Bone marrow aspirate smear; image size 250×250 — 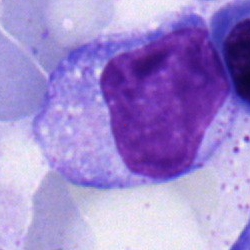
A monocyte.